Bone marrow smear — 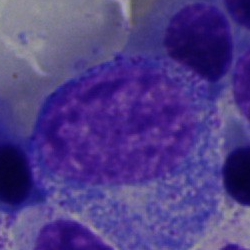 Q: What cell is this?
A: This is a promyelocyte.